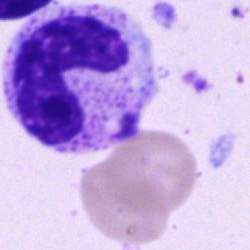

Morphological class: band-form neutrophil.